Bone marrow smear:
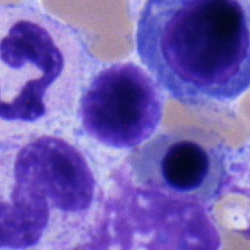

Q: Which cell type is shown here?
A: This is a lymphocyte.